250×250 · bone marrow smear · May-Grünwald-Giemsa/Pappenheim stain:
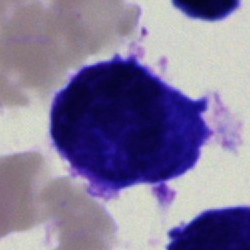

The classification is blast cell.